Bone marrow aspirate smear: 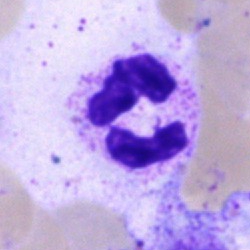Segmented neutrophil.